Bone marrow smear.
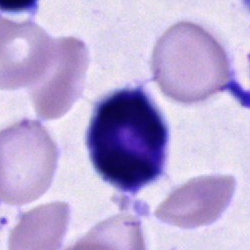 Morphology consistent with an unidentifiable cell.